Bone marrow smear:
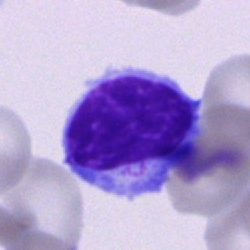
Q: Which cell type is shown here?
A: Lymphocyte.